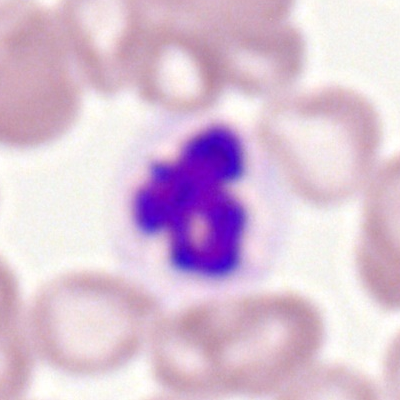Specimen: peripheral blood smear.
Classification: polymorphonuclear neutrophil.
Lineage: myeloid.